Bone marrow aspirate smear · Pappenheim-stained — 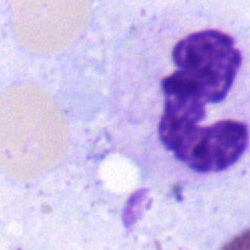

Showing a polymorphonuclear neutrophil.